Brightfield, 40× oil-immersion objective. Bone marrow aspirate smear:
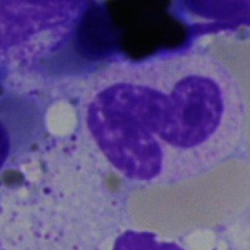
Cell type — stab cell.